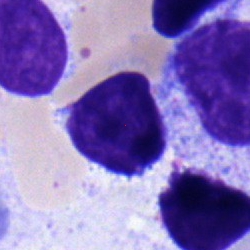 Cell = lymphocyte.